May-Grünwald-Giemsa/Pappenheim stain. Bone marrow smear. Image size 250×250.
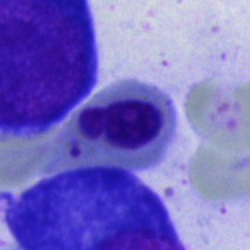 Classification = nucleated red cell.